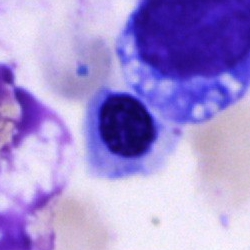 Q: What cell is this?
A: It is a nucleated red cell.